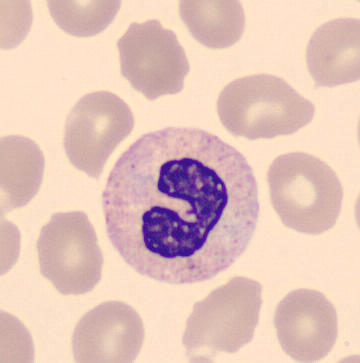

The cell is band neutrophil.